Bone marrow aspirate smear: 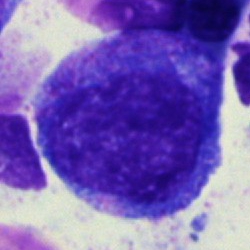The cell is progranulocyte.